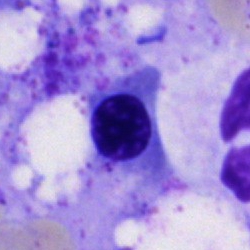

Morphology consistent with a blast.